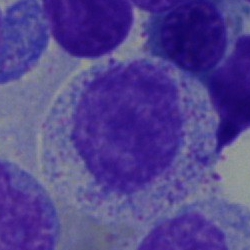

Morphology consistent with a myelocyte.